Bone marrow aspirate smear; May-Grünwald-Giemsa stain: 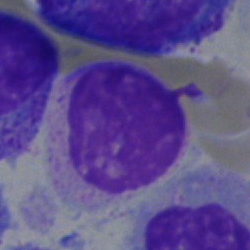

Q: Which cell type is shown here?
A: Myelocyte.